Brightfield, 40× oil-immersion objective · bone marrow aspirate smear.
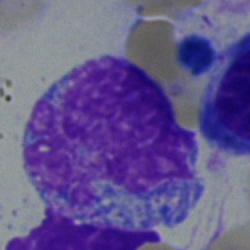
Specimen: bone marrow aspirate smear.
Cell type: blast.